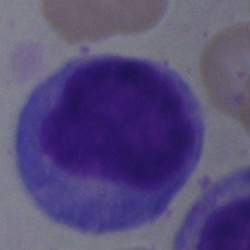
Q: Which cell type is shown here?
A: It is a promyelocyte.